Peripheral blood film
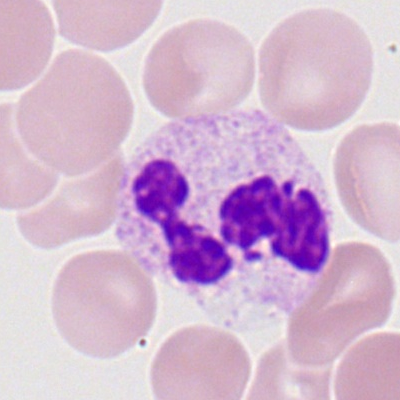A neutrophil (segmented).